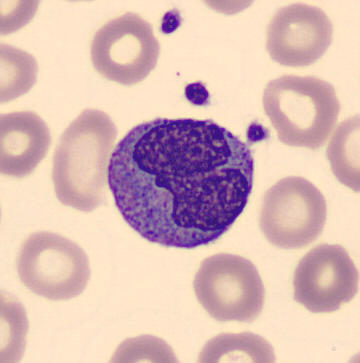
MGG-stained.
Specimen: peripheral blood smear.
Classification: monocyte.